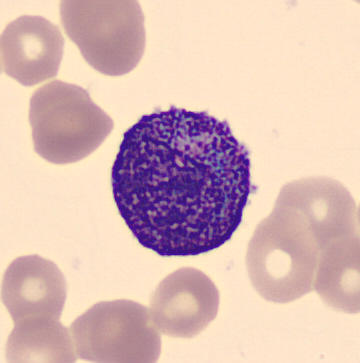Q: What is shown here?
A: It is a progranulocyte. Acquisition: Peripheral blood film. Single-cell crop.